May-Grünwald-Giemsa/Pappenheim stain. Image size 250×250. Bone marrow smear: 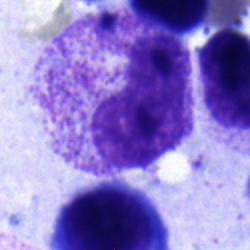Morphology — metamyelocyte.